250 by 250 pixels · bone marrow aspirate smear — 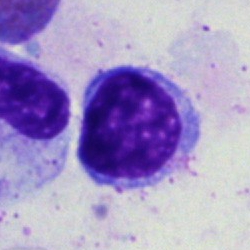
A lymphocyte.